Bone marrow aspirate smear · cell of interest centered in the field · 250×250 px — 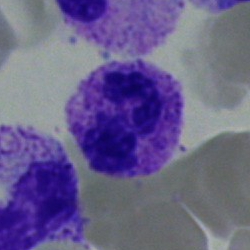 Specimen: bone marrow smear.
Classification: polymorphonuclear neutrophil.
Lineage: myeloid.